May-Grünwald-Giemsa/Pappenheim stain; bone marrow aspirate smear.
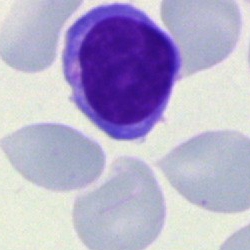 Morphology consistent with a lymphocyte.